Bone marrow smear
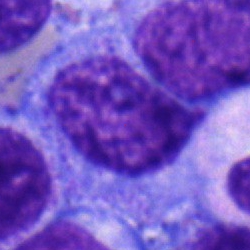

Morphological class — progranulocyte.